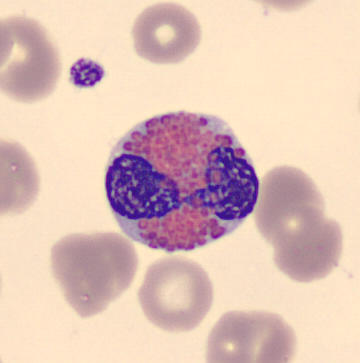
Q: What type of cell is this?
A: It is an eosinophilic granulocyte.